Bone marrow aspirate smear — 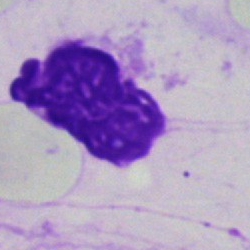 Cell = artifact.